Bone marrow aspirate smear — 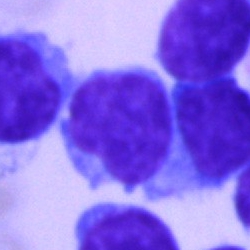 Classification = lymphocyte.